Bone marrow aspirate smear. 40× oil immersion — 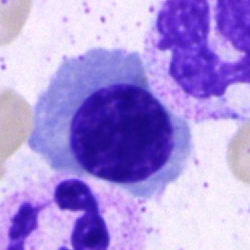
The cell is nucleated red cell.